Bone marrow aspirate smear · 40× oil immersion
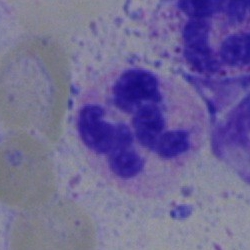

Morphology — segmented neutrophil.